Bone marrow aspirate smear · 250 by 250 pixels:
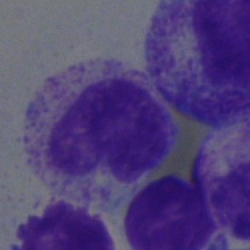
This is a metamyelocyte.